Bone marrow smear:
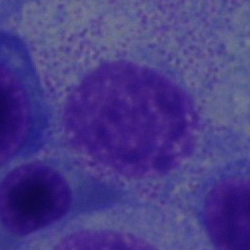
Specimen: bone marrow aspirate smear.
Cell type: myelocyte.